Bone marrow smear:
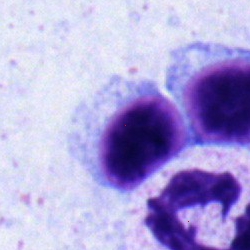
Lymphocyte.